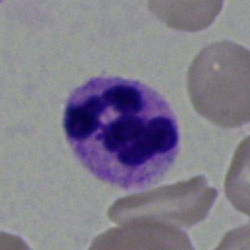

Cell — polymorphonuclear neutrophil.